Bone marrow smear. Field centered on one cell. MGG-stained — 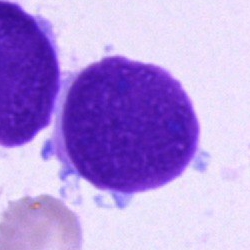Classification — artifact.